Bone marrow aspirate smear
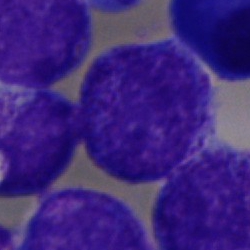Morphological class = blast.